Bone marrow smear.
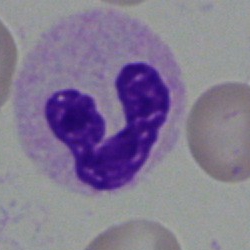
Q: What cell is this?
A: Segmented neutrophil.